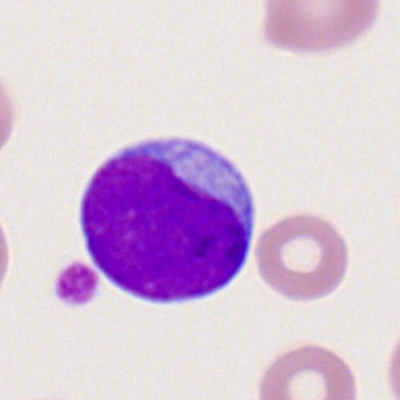
Q: Identify the cell.
A: It is a myeloblast.